Bone marrow smear: 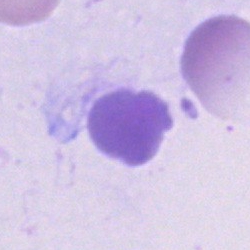An artifact.